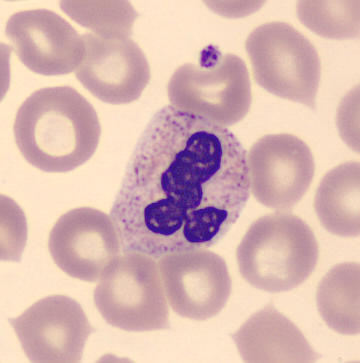

Cell type = neutrophil (segmented).